Bone marrow aspirate smear.
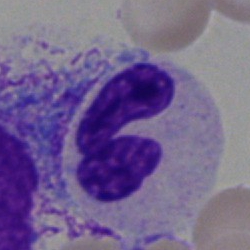Q: What is shown here?
A: Polymorphonuclear neutrophil.